Bone marrow smear: 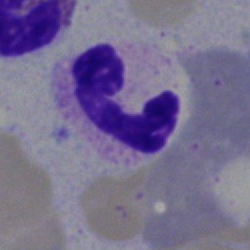
{"cell_type": "segmented neutrophil", "lineage": "myeloid"}